May-Grünwald-Giemsa stain. Bone marrow aspirate smear — 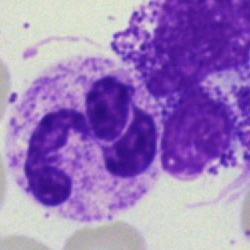Cell — polymorphonuclear neutrophil.